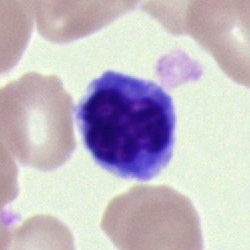
Specimen: bone marrow aspirate smear.
Morphological class: nucleated red cell.
Lineage: erythroid.